Bone marrow aspirate smear: 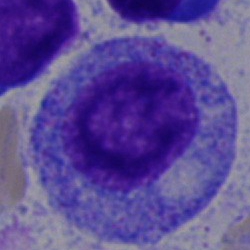Showing a promyelocyte.